Bone marrow smear
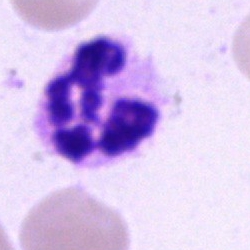 {"cell_type": "neutrophil (segmented)", "lineage": "myeloid"}